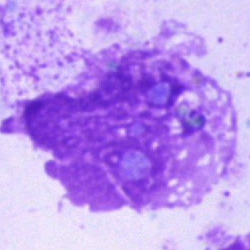
Bone marrow smear showing an artefact.